Bone marrow smear.
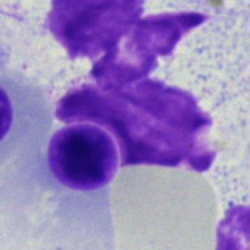

Cell: normoblast.